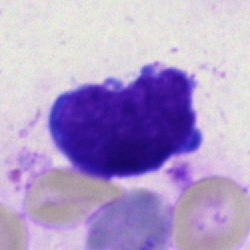 This is a lymphocyte.